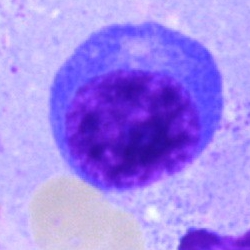Plasmacyte.